Field centered on one cell; bone marrow smear
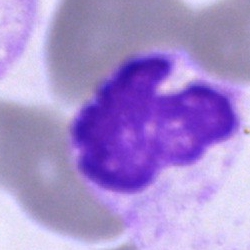Q: Which cell type is shown here?
A: It is an unidentifiable cell.